Bone marrow aspirate smear: 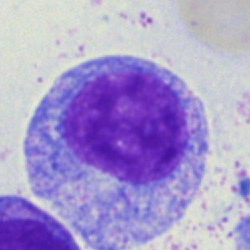
Showing a promyelocyte.